Bone marrow smear. Brightfield, 40× oil-immersion objective: 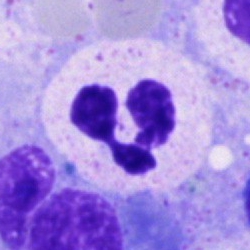The cell type is polymorphonuclear neutrophil.